Peripheral blood smear. May Grünwald-Giemsa stain — 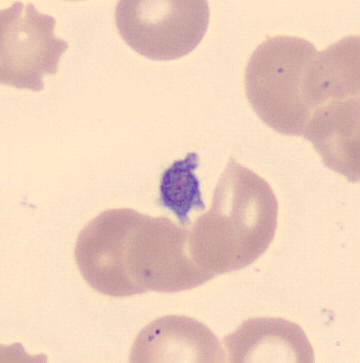Q: What is this?
A: This is a platelet.